Bone marrow aspirate smear; 250 by 250 pixels: 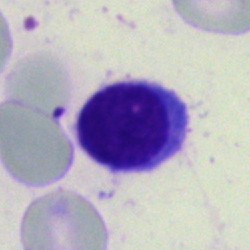

Q: What is shown here?
A: A lymphocyte.